May-Grünwald-Giemsa/Pappenheim stain. Bone marrow aspirate smear — 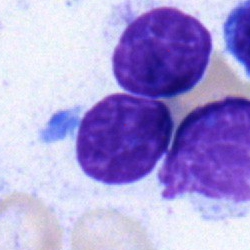 Showing a lymphocyte.